40× oil immersion · bone marrow smear.
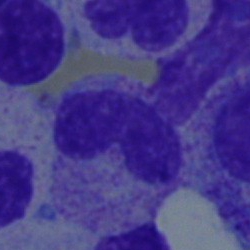Showing a neutrophil (band).